250×250; cropped around one cell; bone marrow smear.
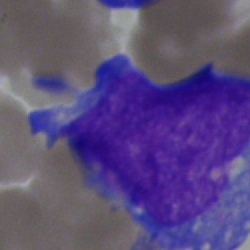{"cell_type": "blast"}